Bone marrow smear. Brightfield, 40× oil-immersion objective. 250×250 px: 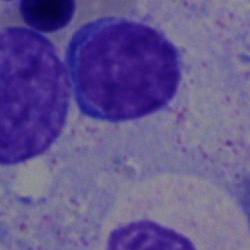

The classification is lymphocyte.